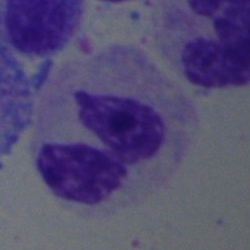 This is a neutrophil (segmented).